Brightfield, 40× oil-immersion objective · field centered on one cell · bone marrow smear:
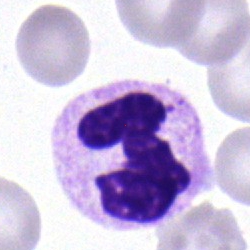 Morphology — segmented neutrophil.